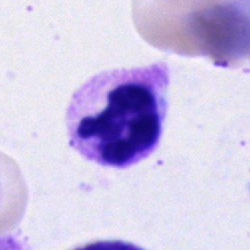

Segmented neutrophil.